Peripheral blood smear
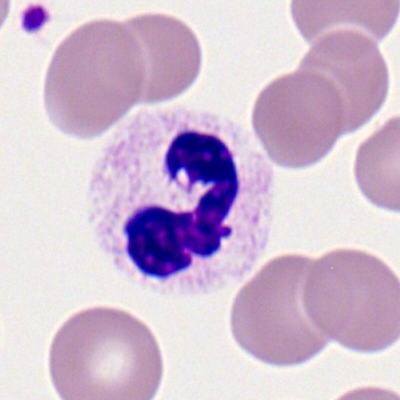

Impression — neutrophil (segmented).